Peripheral blood smear:
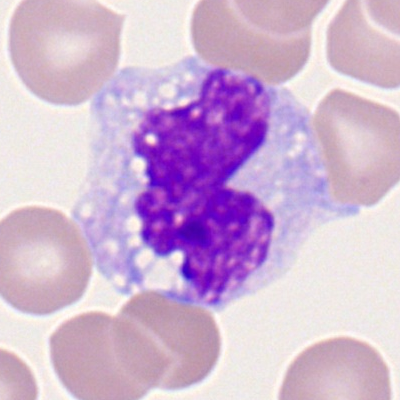Q: What cell is this?
A: Monocyte.